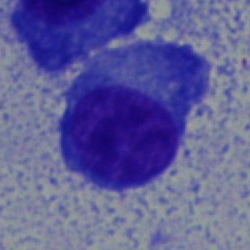

Plasma cell.